Bone marrow aspirate smear; 40× objective, oil immersion; MGG-stained:
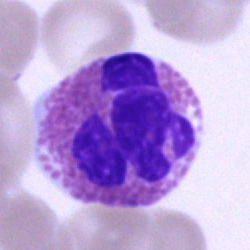Cell type: eosinophil.